250×250. Bone marrow smear. 40× objective, oil immersion: 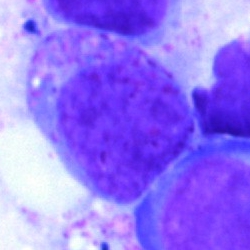

Myelocyte.